Cropped around one cell · bone marrow aspirate smear · image size 250×250.
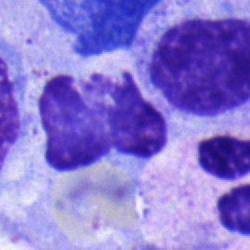

Classification — neutrophil (segmented).